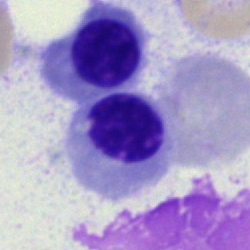

{"cell_type": "normoblast"}